Bone marrow aspirate smear · single-cell crop.
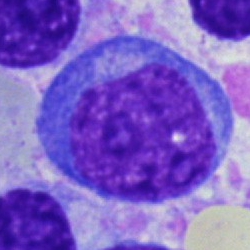
The cell shown is a proerythroblast.